Bone marrow aspirate smear:
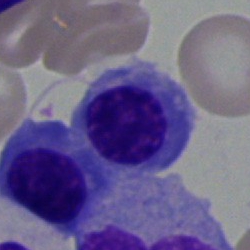

Nucleated red blood cell.